Bone marrow smear:
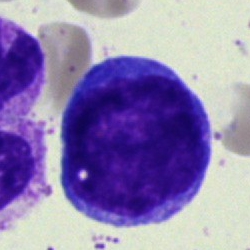Specimen: bone marrow aspirate smear.
Classification: pronormoblast.
Lineage: erythroid.